Bone marrow aspirate smear · Pappenheim-stained · 250 by 250 pixels — 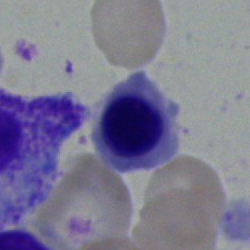 Q: What cell is this?
A: It is a nucleated red cell.